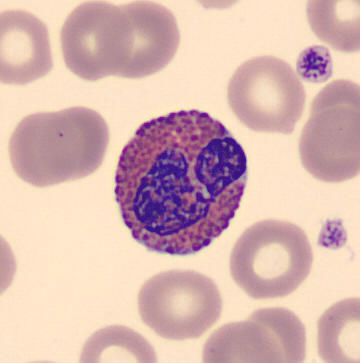 Eosinophil.
Image: Cell of interest centered in the field; peripheral blood film.